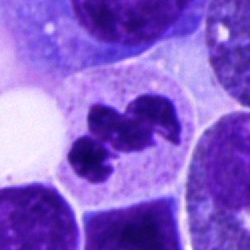Single-cell crop from a bone marrow smear: polymorphonuclear neutrophil.